Peripheral blood smear — 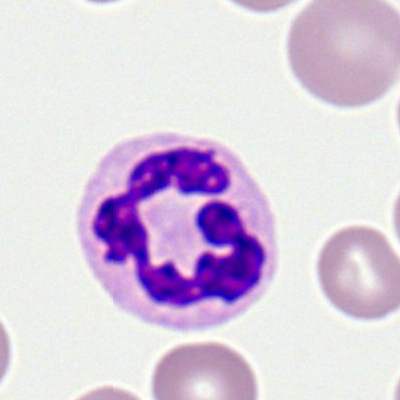 Cell at the center identified as a polymorphonuclear neutrophil.